Peripheral blood film:
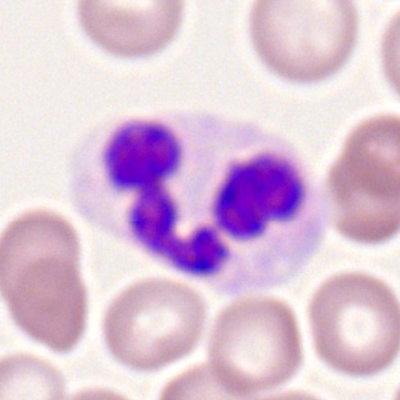
Specimen: peripheral blood film.
Classification: neutrophil (segmented).
Lineage: myeloid.